Bone marrow aspirate smear — 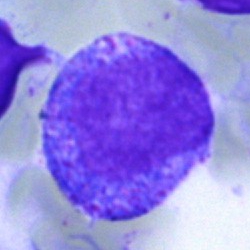

The classification is promyelocyte.